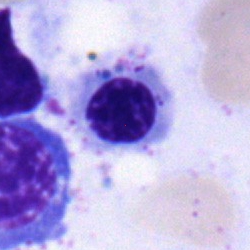
Cell type = nucleated red cell.